Bone marrow smear · May-Grünwald-Giemsa stain:
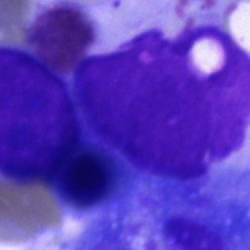

Cell: artifact.